Bone marrow smear. MGG-stained
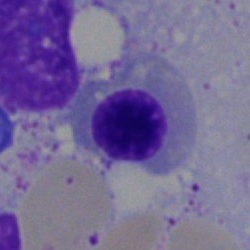

Morphology — normoblast.